Bone marrow smear:
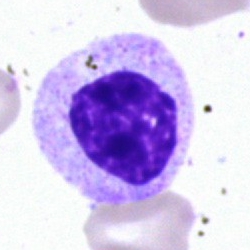
Myelocyte.